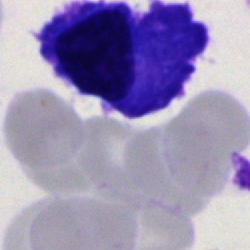Specimen: bone marrow aspirate smear.
Cell type: plasma cell.